Bone marrow smear · 250 by 250 pixels — 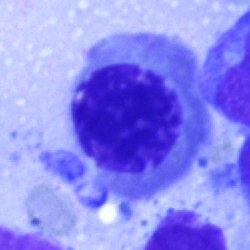
The morphological class is normoblast.